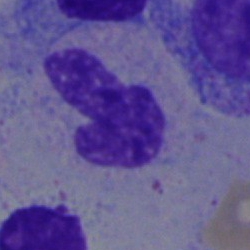
Morphological class: stab cell.